Bone marrow smear — 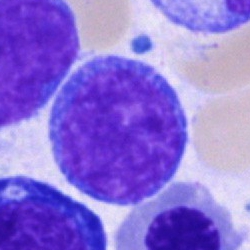 Morphological class = blast cell.